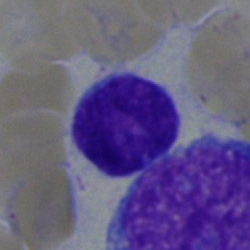
Single-cell crop from a bone marrow smear: lymphocyte.